May-Grünwald-Giemsa stain · brightfield, 40× oil-immersion objective · bone marrow aspirate smear.
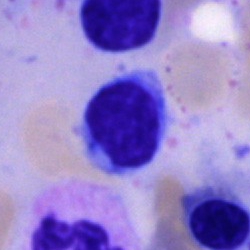 Q: Which cell type is shown here?
A: This is a lymphocyte.